Bone marrow smear:
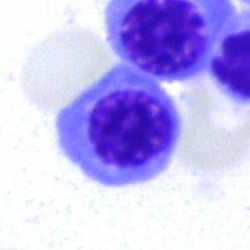 Morphological class — nucleated red cell.